Bone marrow aspirate smear.
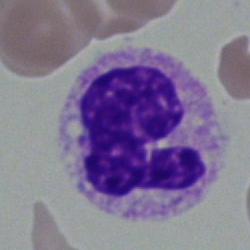
Showing a neutrophil (segmented).